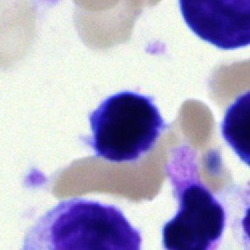 Q: What is shown here?
A: Lymphocyte.